Bone marrow smear. May-Grünwald-Giemsa/Pappenheim stain — 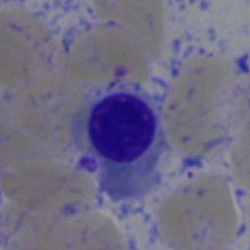Morphology consistent with a nucleated red blood cell.